Bone marrow smear
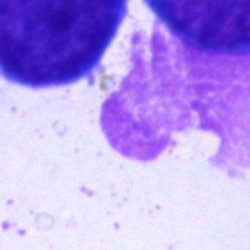
Morphology → artifact.